Peripheral blood smear
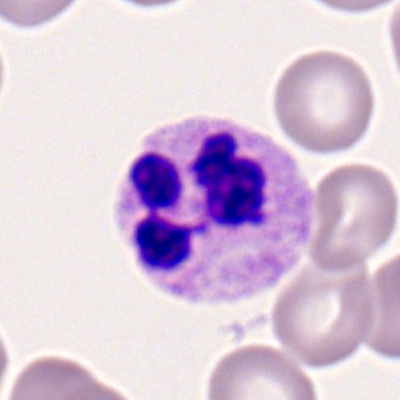Showing a segmented neutrophil.